May-Grünwald-Giemsa/Pappenheim stain. Bone marrow smear. 250×250 px — 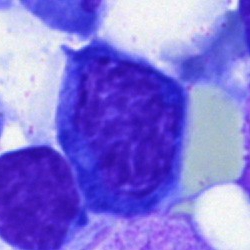

Impression — nucleated red cell.